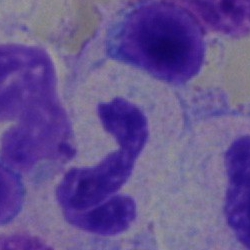

Single-cell crop from a bone marrow smear: neutrophil (band).